Bone marrow aspirate smear · single-cell crop
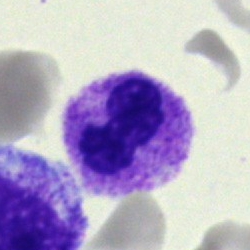 The cell shown is a segmented neutrophil.